Bone marrow smear
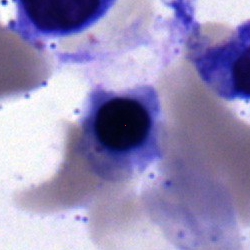Impression → erythroblast.